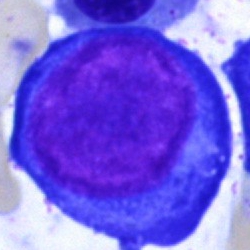

Specimen: bone marrow aspirate smear.
Cell: pronormoblast.